Bone marrow smear — 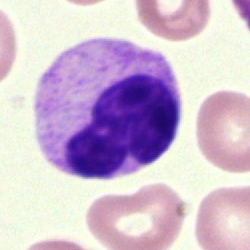Cell: band-form neutrophil.